Bone marrow aspirate smear: 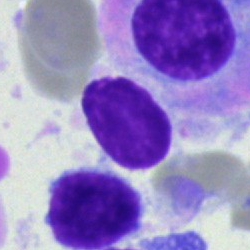

Specimen: bone marrow aspirate smear.
Cell type: lymphocyte.
Lineage: lymphoid.